Bone marrow aspirate smear; 40× objective, oil immersion:
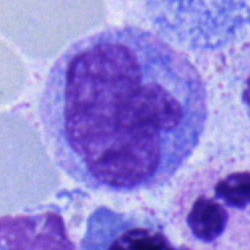
Q: What type of cell is this?
A: It is a monocyte.